Bone marrow aspirate smear · May-Grünwald-Giemsa/Pappenheim stain · image size 250×250 — 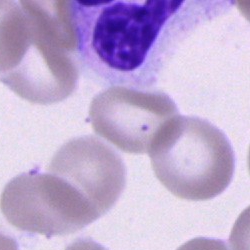
Morphology → unidentifiable cell.